Bone marrow aspirate smear
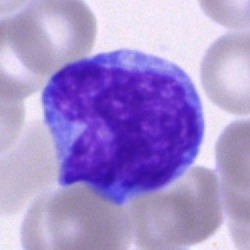

Q: What is shown here?
A: Monocyte.